Bone marrow aspirate smear: 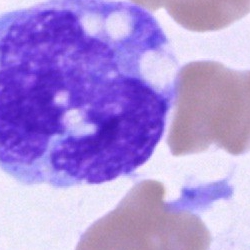 Cell — monocyte.